Bone marrow aspirate smear · 250 by 250 pixels · cell of interest centered in the field
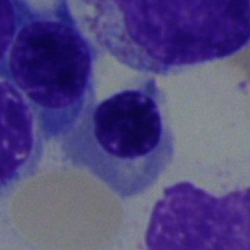
Cell type = nucleated red cell.